Bone marrow smear.
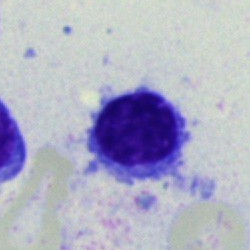 Cell type = lymphocyte.